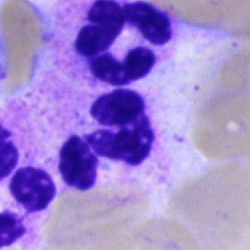

Q: What cell is this?
A: Segmented neutrophil.